Bone marrow aspirate smear.
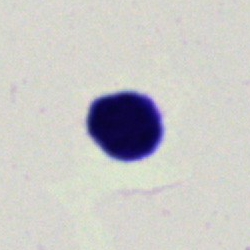

Showing an artefact.